Bone marrow smear · field centered on one cell — 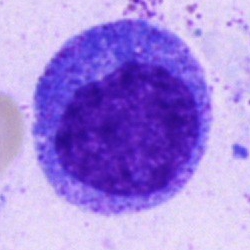

Progranulocyte.